Bone marrow aspirate smear — 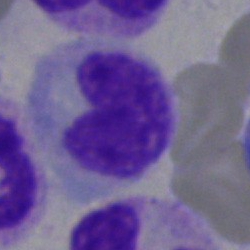

Classification = stab cell.